Bone marrow smear:
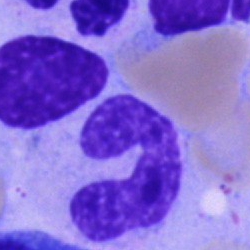
The cell shown is a neutrophil (band).